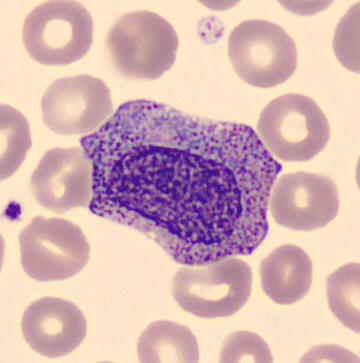Cell = myelocyte.